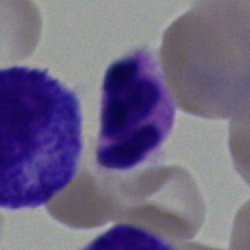A segmented neutrophil.